250×250. Brightfield, 40× oil-immersion objective. Bone marrow aspirate smear.
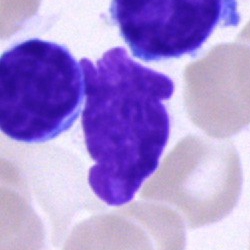Impression — artifact.